Bone marrow aspirate smear: 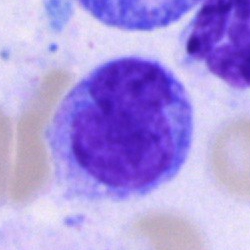

Classification — monocyte.